Bone marrow smear. May-Grünwald-Giemsa/Pappenheim stain. 250×250 px: 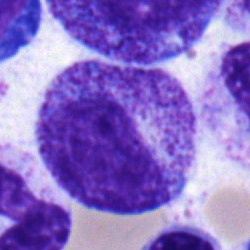

Cell type: myelocyte.